Bone marrow aspirate smear: 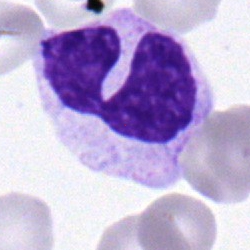
Q: What cell is this?
A: Segmented neutrophil.